Bone marrow smear:
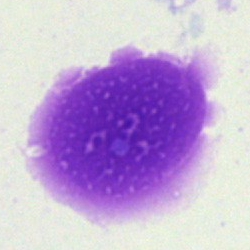

Q: What is shown here?
A: It is an artifact.